Bone marrow smear — 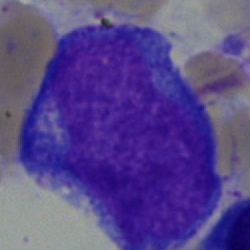Q: Which cell type is shown here?
A: This is a progranulocyte.